Image size 250×250. Cropped around one cell. Bone marrow aspirate smear
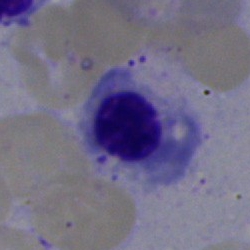
Specimen: bone marrow aspirate smear.
Cell type: nucleated red cell.
Lineage: erythroid.